Bone marrow smear.
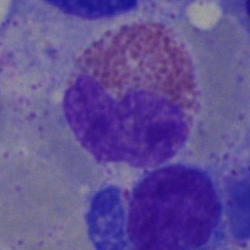 An eosinophil.